Bone marrow smear. 40× objective, oil immersion: 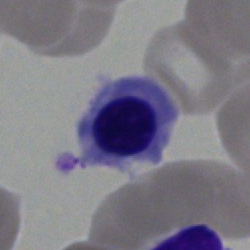 This is a normoblast.